Bone marrow smear:
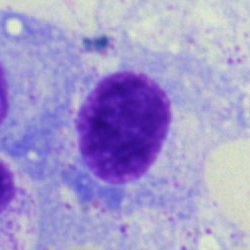

Morphology consistent with a plasma cell.